Bone marrow smear
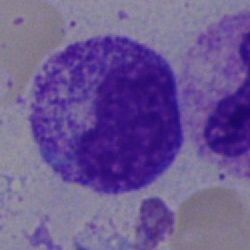
Morphology → metamyelocyte.